Bone marrow smear.
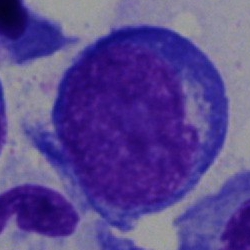 Morphology — blast.